Pappenheim-stained. 250 by 250 pixels. Bone marrow aspirate smear.
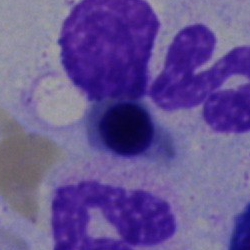 {"cell_type": "nucleated red blood cell"}